Bone marrow aspirate smear. Brightfield microscopy, 40× oil immersion
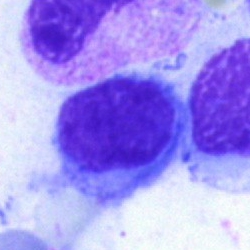Specimen: bone marrow aspirate smear.
Morphological class: lymphocyte.
Lineage: lymphoid.